Bone marrow aspirate smear:
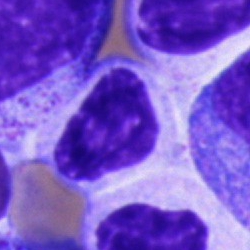

Specimen: bone marrow aspirate smear.
Classification: unidentifiable cell.